May-Grünwald-Giemsa/Pappenheim stain. Bone marrow aspirate smear.
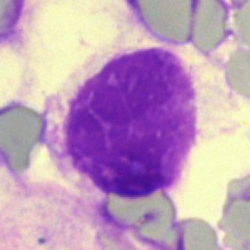Impression → artefact.